Bone marrow aspirate smear.
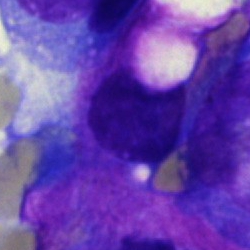The cell type is artifact.